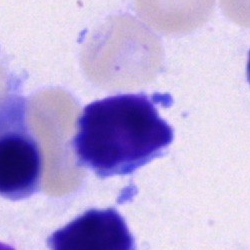 A lymphocyte on a bone marrow smear.